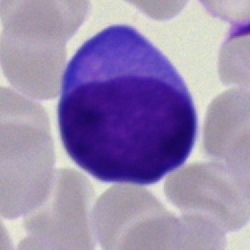 Morphology — blast.